Bone marrow smear
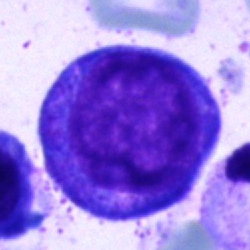
Myelocyte.